Bone marrow smear · 250 by 250 pixels — 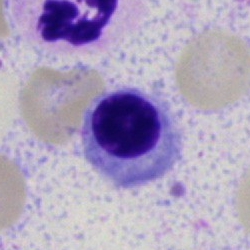
Q: What type of cell is this?
A: This is a nucleated red blood cell.